Bone marrow aspirate smear — 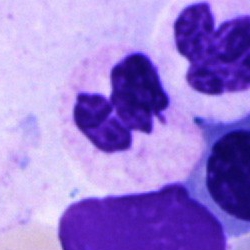
Q: What type of cell is this?
A: It is a neutrophil (segmented).